Brightfield microscopy, 40× oil immersion · bone marrow aspirate smear:
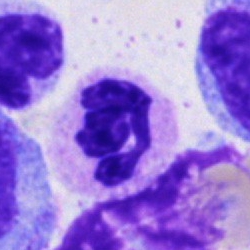

Q: What type of cell is this?
A: A segmented neutrophil.